250×250 px; single-cell crop; bone marrow smear: 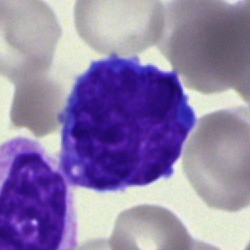 A blast.